Bone marrow smear — 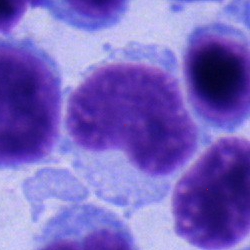
Lymphocyte.